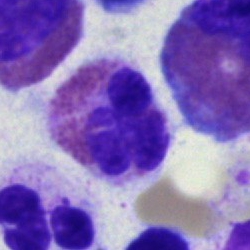Bone marrow aspirate smear, cell at the center — eosinophil.